Bone marrow smear — 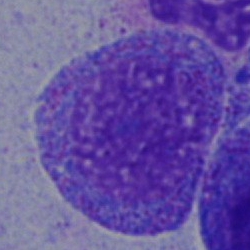A progranulocyte.